Bone marrow smear. Image size 250×250: 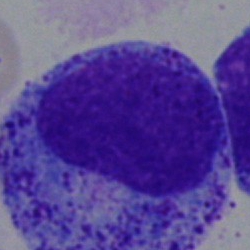
Cell type: promyelocyte.